Bone marrow aspirate smear
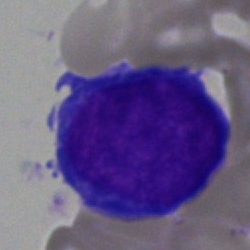
Specimen: bone marrow smear.
Classification: normoblast.